Bone marrow aspirate smear. May-Grünwald-Giemsa stain:
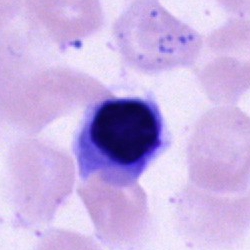An unidentifiable cell.